Brightfield microscopy, 40× oil immersion; bone marrow aspirate smear; Pappenheim-stained — 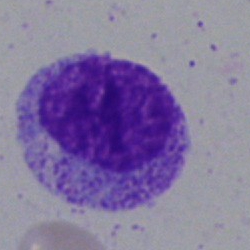

A myelocyte.